Bone marrow aspirate smear. Cropped around one cell: 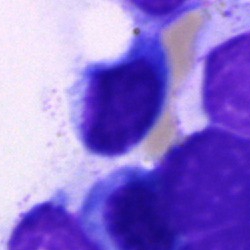 Impression → lymphocyte.